Cell of interest centered in the field · bone marrow aspirate smear: 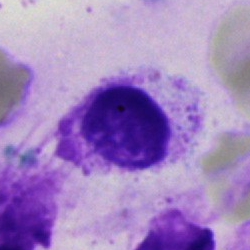Morphology — artefact.